Bone marrow aspirate smear · field centered on one cell
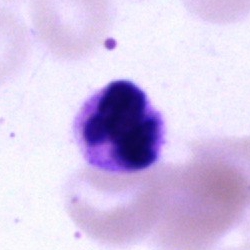

Classification: segmented neutrophil.